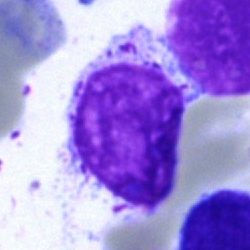Morphology — artifact.